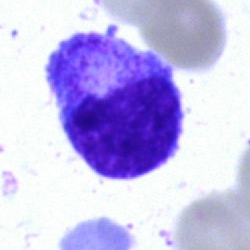 Impression — promyelocyte.